May-Grünwald-Giemsa stain; bone marrow aspirate smear — 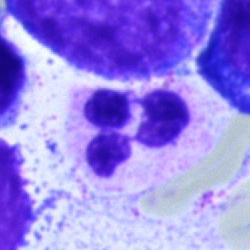 Cell type: segmented neutrophil.